250×250 px; bone marrow smear; May-Grünwald-Giemsa/Pappenheim stain
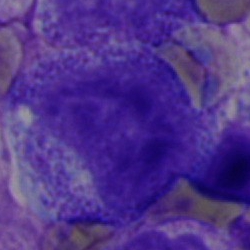 Q: Identify the cell.
A: It is a myelocyte.